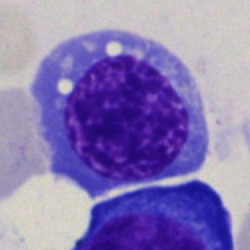

Bone marrow smear showing a nucleated red blood cell.